Peripheral blood film · Romanowsky-stained: 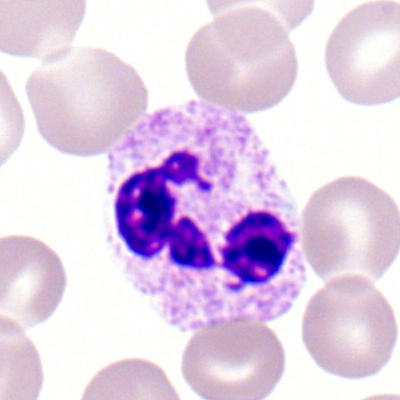

A polymorphonuclear neutrophil.